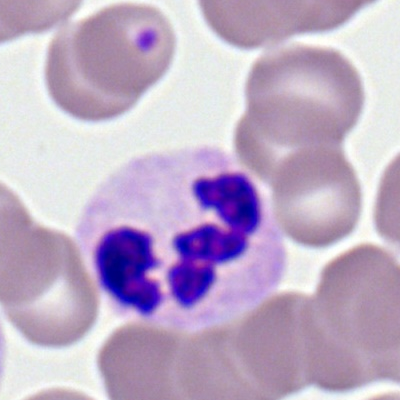

Impression — segmented neutrophil.